Field centered on one cell. Bone marrow aspirate smear
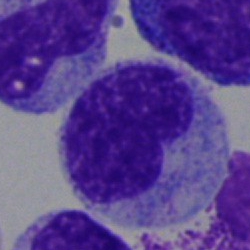The cell shown is a metamyelocyte.